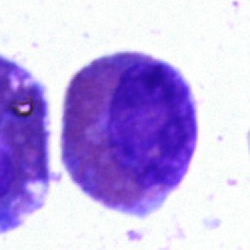Q: What cell is this?
A: This is an eosinophilic granulocyte.